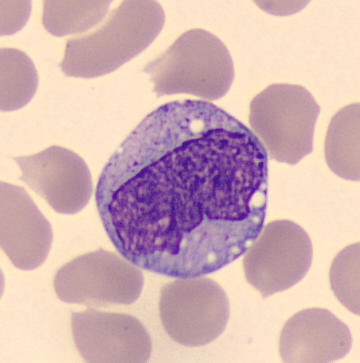The cell is monocyte.